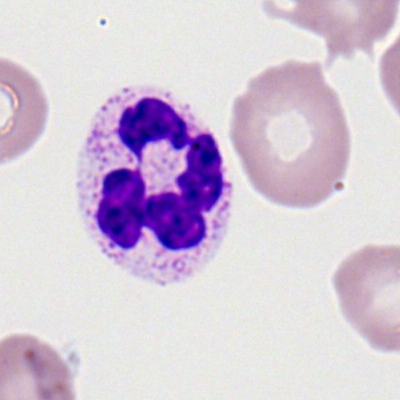

Q: What is the morphological classification of this cell?
A: This is a neutrophil (segmented).